Bone marrow aspirate smear
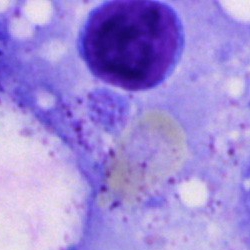Cell at the center identified as a lymphocyte.